Bone marrow aspirate smear — 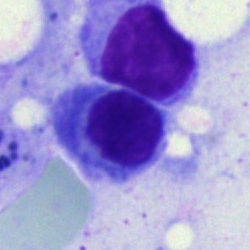

Q: Which cell type is shown here?
A: This is an erythroblast.